Peripheral blood film · cropped around one cell · Romanowsky-type stain:
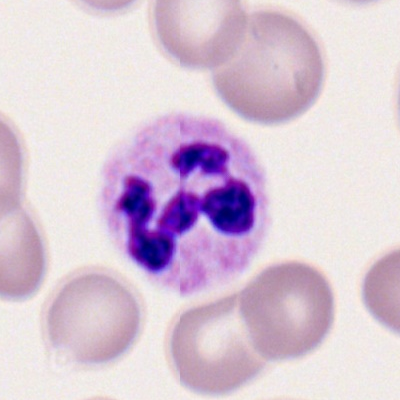 The cell type is polymorphonuclear neutrophil.